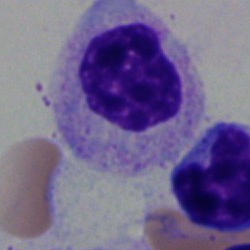

Q: What cell is this?
A: It is a myelocyte.